Bone marrow aspirate smear.
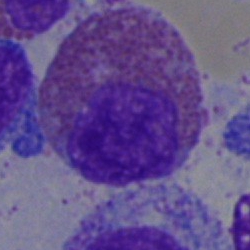

{"cell_type": "eosinophilic granulocyte", "lineage": "myeloid"}